Bone marrow smear:
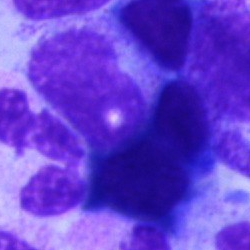Artifact.